Bone marrow aspirate smear:
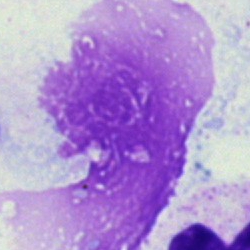
Morphological class: artefact.